Bone marrow aspirate smear: 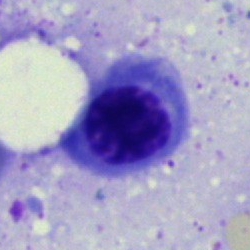
The cell is nucleated red blood cell.